Bone marrow aspirate smear.
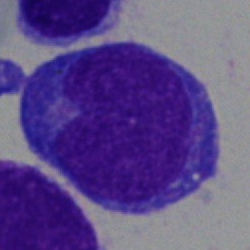
Specimen: bone marrow aspirate smear.
Cell: blast.